Bone marrow smear; 250×250 px.
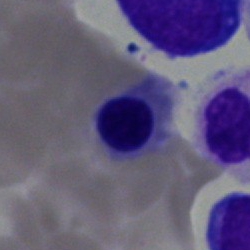 Impression — erythroblast.